Bone marrow aspirate smear
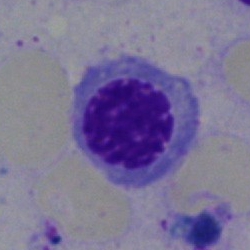The cell shown is an erythroblast.